Peripheral blood smear. Cell of interest centered in the field.
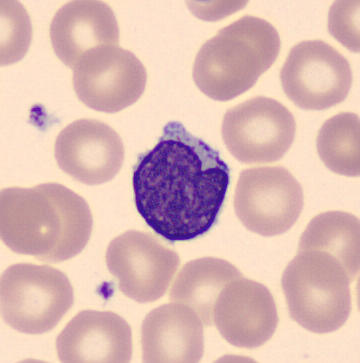Cell: lymphocyte.